Bone marrow aspirate smear; May-Grünwald-Giemsa stain
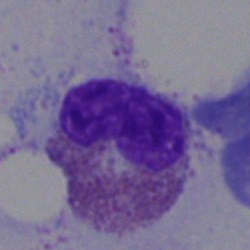Impression → eosinophilic granulocyte.